Bone marrow smear.
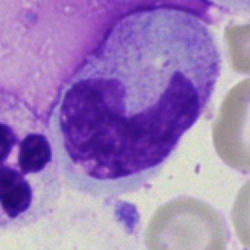 This is a stab cell.